Bone marrow smear:
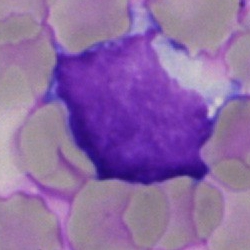This is a lymphocyte.